Bone marrow smear
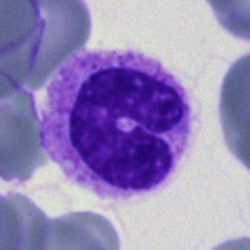
Cell at the center identified as a band neutrophil.